Bone marrow aspirate smear — 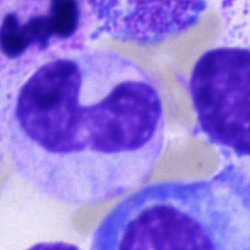A band-form neutrophil.